Bone marrow smear; field centered on one cell — 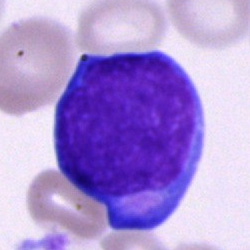{"cell_type": "blast"}